Bone marrow smear; 250×250 px
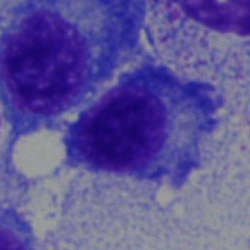Specimen: bone marrow aspirate smear.
Cell type: plasmacyte.